Bone marrow aspirate smear
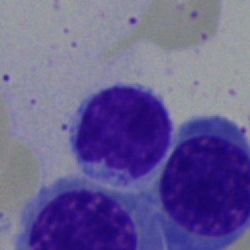Specimen: bone marrow aspirate smear.
Classification: lymphocyte.
Lineage: lymphoid.